Peripheral blood smear. 100× oil immersion, 14.14 px/µm — 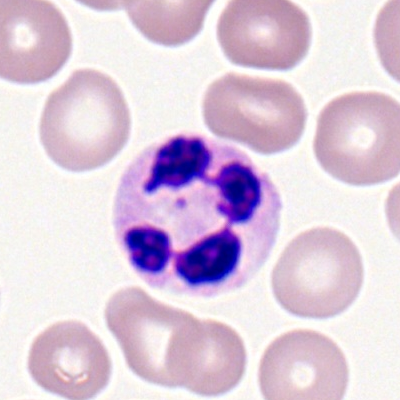Q: What is shown here?
A: It is a polymorphonuclear neutrophil.